Peripheral blood film · field centered on one cell
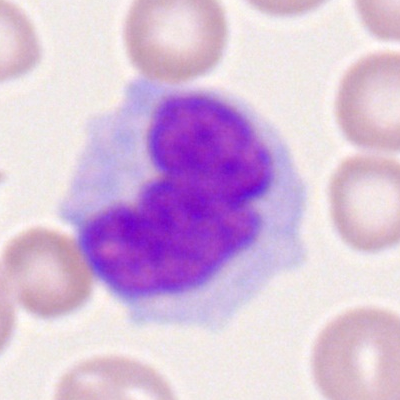
Specimen: peripheral blood smear.
Cell type: monocyte.